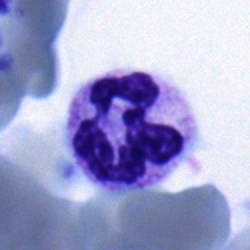Morphological class: neutrophil (segmented).